Image size 250×250 · bone marrow smear · cropped around one cell: 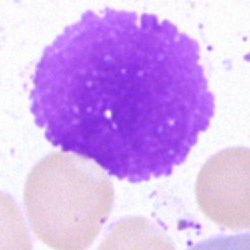Cell at the center identified as an artifact.